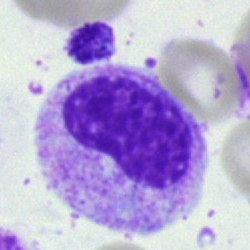
The cell is metamyelocyte.